Bone marrow smear: 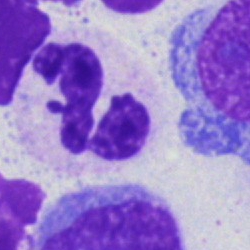{"cell_type": "polymorphonuclear neutrophil", "lineage": "myeloid"}